Cropped around one cell. Bone marrow smear.
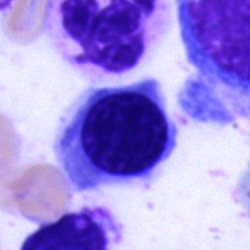

Cell type = erythroblast.